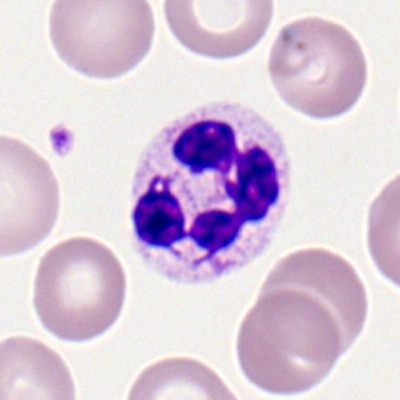

Cell at the center identified as a neutrophil (segmented).